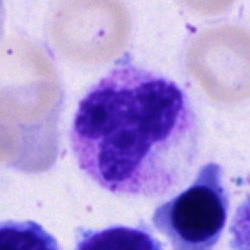 Neutrophil (segmented).